Pappenheim-stained · bone marrow aspirate smear.
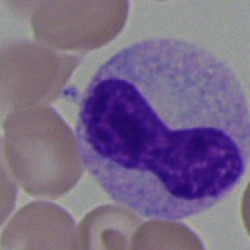This is a stab cell.